Peripheral blood film
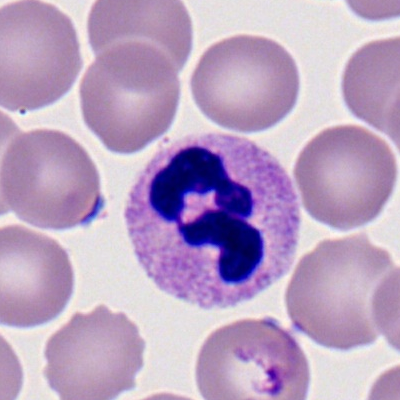 This is a polymorphonuclear neutrophil.